Bone marrow aspirate smear:
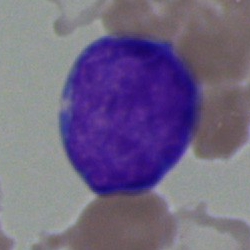
Q: Which cell type is shown here?
A: This is a blast.